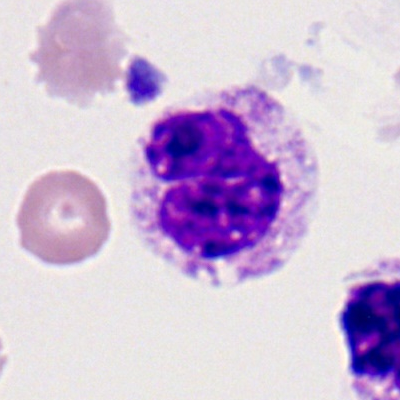 Cell at the center identified as a polymorphonuclear neutrophil.